Bone marrow smear. 40× oil immersion — 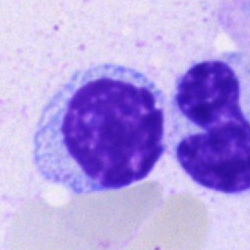
Cell type: lymphocyte.